Bone marrow smear.
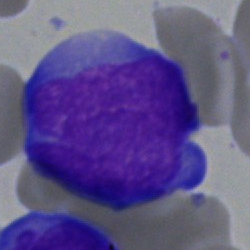Morphology consistent with a blast.